Bone marrow smear. May-Grünwald-Giemsa/Pappenheim stain — 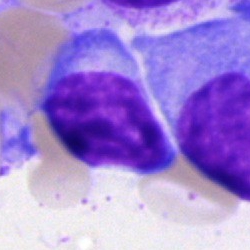A lymphocyte.